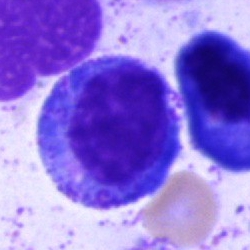Morphology → promyelocyte.